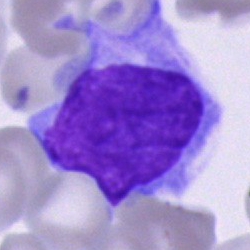Q: What is shown here?
A: It is an unidentifiable cell.